Bone marrow aspirate smear:
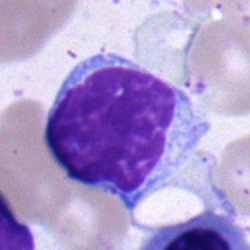The cell shown is a lymphocyte.